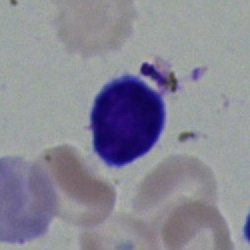{"cell_type": "lymphocyte"}